Bone marrow smear
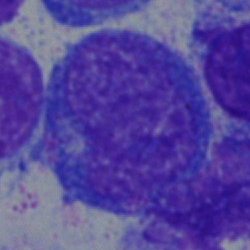A blast.